Bone marrow smear:
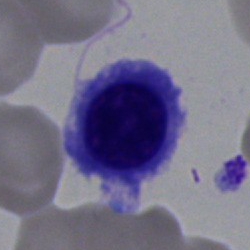Q: What is shown here?
A: A normoblast.